Bone marrow aspirate smear.
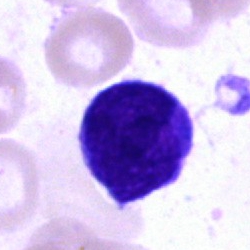Morphology consistent with a blast.